Bone marrow aspirate smear; May-Grünwald-Giemsa stain.
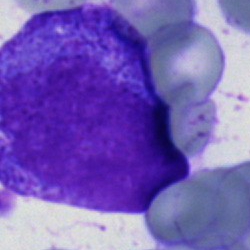
Morphology — blast.